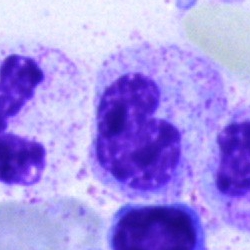 {"cell_type": "stab cell"}